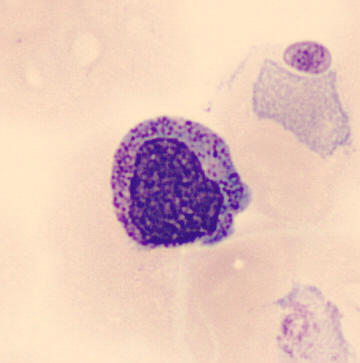
The classification is myelocyte.

Peripheral blood smear.